Bone marrow aspirate smear. Cropped around one cell:
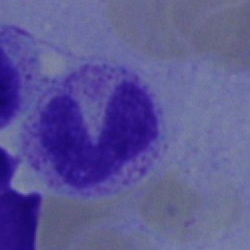
Cell type — band-form neutrophil.